Bone marrow aspirate smear — 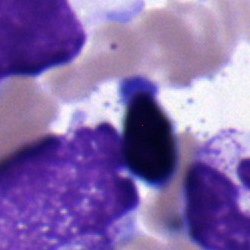 Morphology → nucleated red blood cell.